40× oil immersion · bone marrow smear.
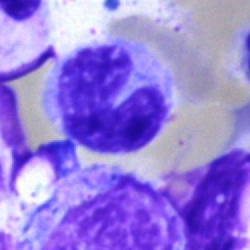Cell at the center identified as a band neutrophil.